Bone marrow smear:
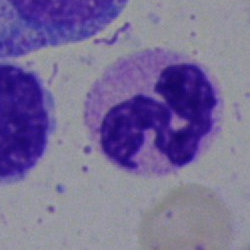

Cell: polymorphonuclear neutrophil.